Cell of interest centered in the field · bone marrow aspirate smear — 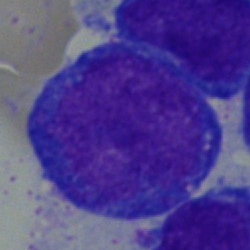 Cell type: blast cell.